May-Grünwald-Giemsa/Pappenheim stain. Bone marrow aspirate smear
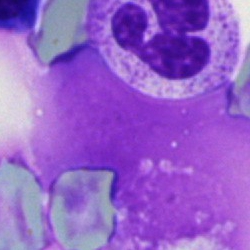

Cell type = polymorphonuclear neutrophil.